Bone marrow aspirate smear — 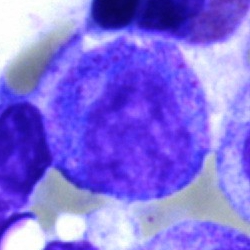 This is a progranulocyte.